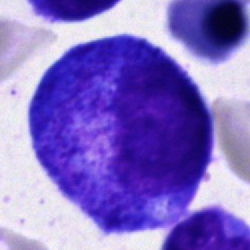 Morphological class = progranulocyte.